Bone marrow smear:
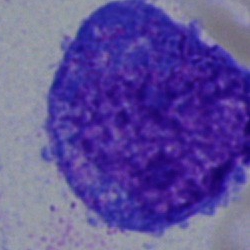

{"cell_type": "promyelocyte"}